Single-cell crop; bone marrow aspirate smear; 250×250:
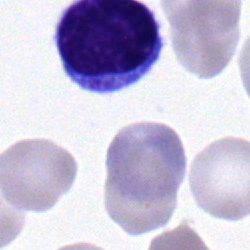
Morphology consistent with a lymphocyte.